Bone marrow aspirate smear · cell of interest centered in the field: 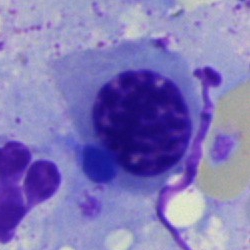 Classification = normoblast.